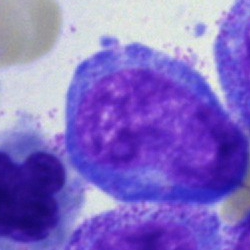

Morphology consistent with a proerythroblast.